40× objective, oil immersion; bone marrow smear:
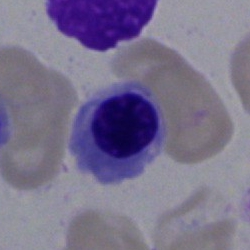 Cell at the center identified as a normoblast.